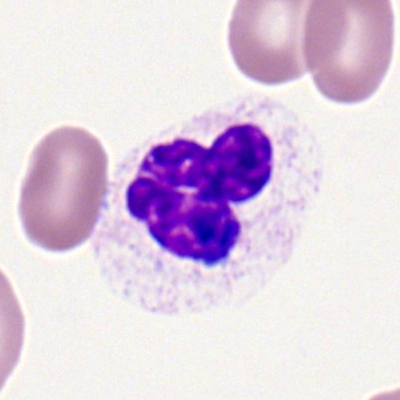
Q: What cell is this?
A: It is a polymorphonuclear neutrophil.